Bone marrow smear — 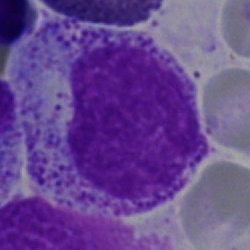Morphological class = myelocyte.